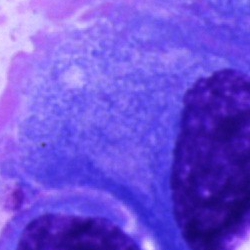
Bone marrow aspirate smear, cell at the center — plasmacyte.